Pappenheim-stained · bone marrow aspirate smear: 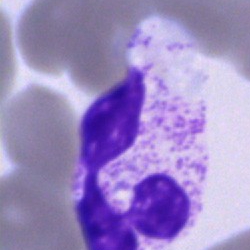

Classification = polymorphonuclear neutrophil.